MGG-stained · bone marrow smear — 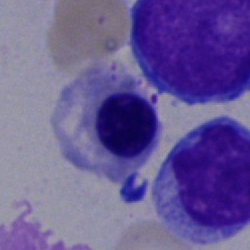
Specimen: bone marrow smear.
Cell: nucleated red blood cell.
Lineage: erythroid.